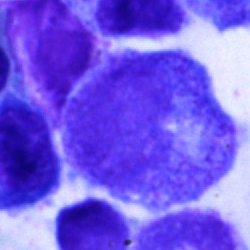

Morphological class: progranulocyte.